Peripheral blood film.
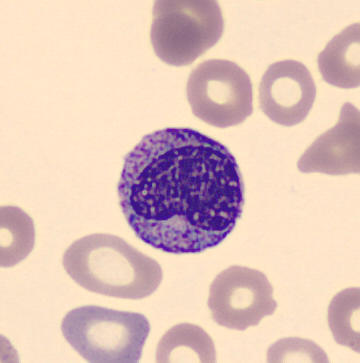
Cell type: myelocyte.